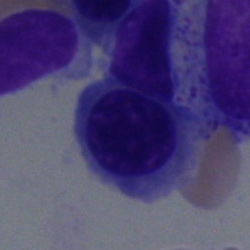
This is a nucleated red blood cell.